250×250 px · bone marrow aspirate smear
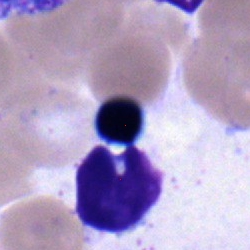
Q: Which cell type is shown here?
A: It is a nucleated red cell.